Romanowsky stain · peripheral blood smear: 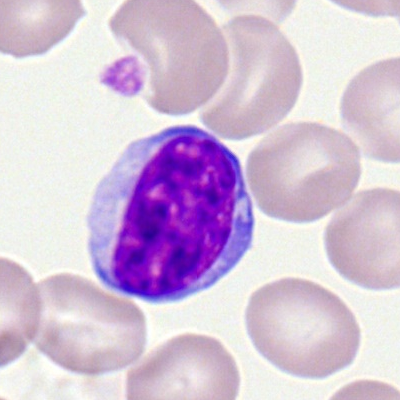 Cell at the center identified as a lymphocyte.